Bone marrow aspirate smear: 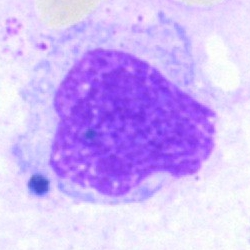

Artefact.